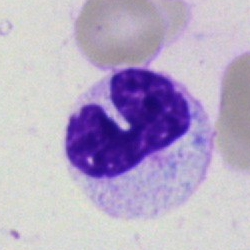
Specimen: bone marrow smear.
Classification: neutrophil (band).
Lineage: myeloid.